Brightfield, 40× oil-immersion objective. Bone marrow aspirate smear.
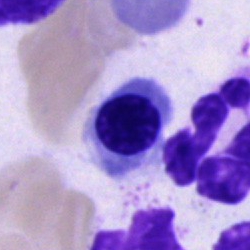
Cell at the center identified as an erythroblast.